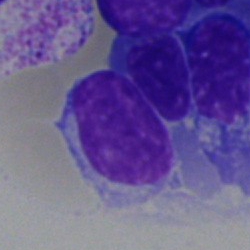{"cell_type": "lymphocyte", "lineage": "lymphoid"}